250×250 · bone marrow aspirate smear.
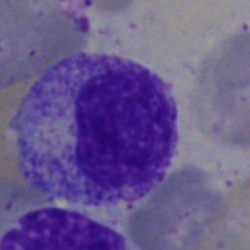Classification — myelocyte.